Bone marrow smear · 40× oil immersion — 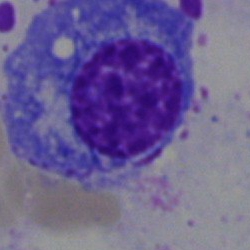

This is a plasma cell.